Field centered on one cell · bone marrow smear.
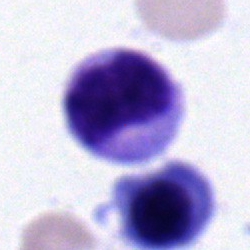
Classification = metamyelocyte.